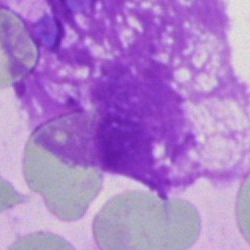Morphological class = artefact.